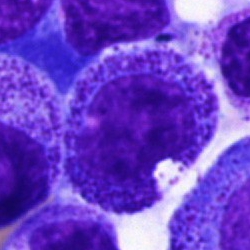Morphology → promyelocyte.